Field centered on one cell. Bone marrow aspirate smear. 250×250 px — 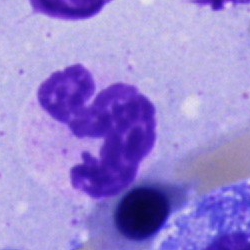 Morphological class: neutrophil (segmented).